400×400 · M8 digital microscope (Precipoint), 100× oil immersion · peripheral blood film — 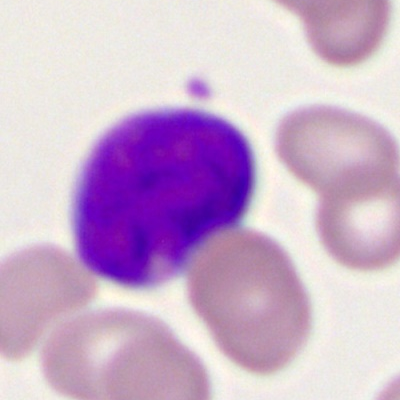Q: What type of cell is this?
A: A myeloblast.